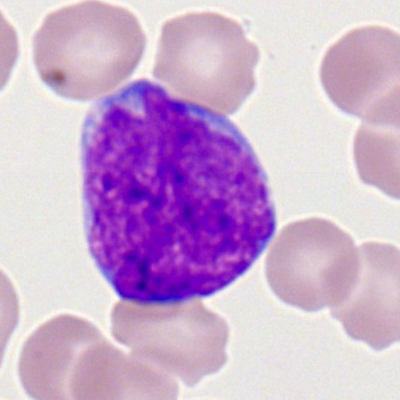 Classification = myeloid blast.